Brightfield microscopy, 40× oil immersion. Bone marrow aspirate smear: 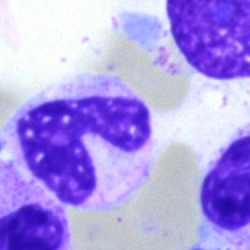

Impression — band-form neutrophil.